Bone marrow smear: 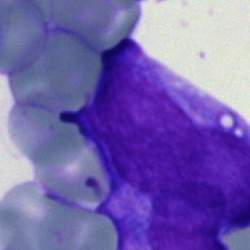Morphological class: blast.